Bone marrow smear:
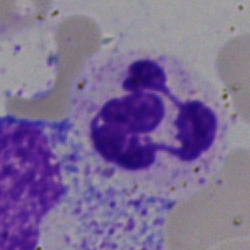

Classification = neutrophil (segmented).